Field centered on one cell · Pappenheim-stained · bone marrow aspirate smear
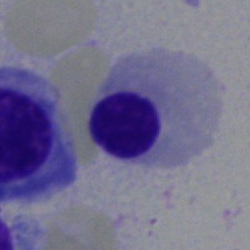
Morphology → normoblast.